Cropped around one cell; MGG-stained; bone marrow aspirate smear: 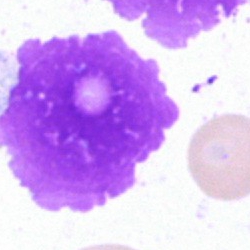 Q: What is shown here?
A: This is an artifact.